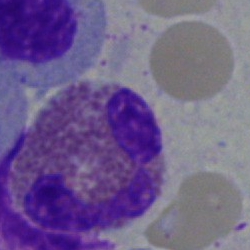

Bone marrow aspirate smear, cell at the center — eosinophilic granulocyte.